Peripheral blood smear. Brightfield, 100× oil-immersion objective. Cell of interest centered in the field:
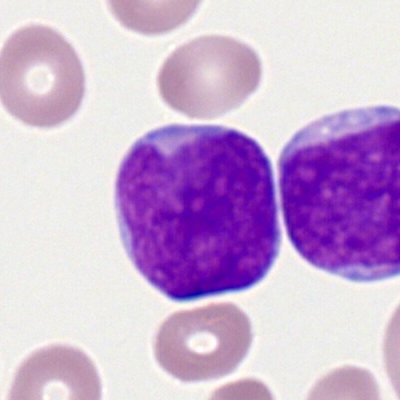Specimen: peripheral blood smear.
Cell type: myeloid blast.
Lineage: myeloid.